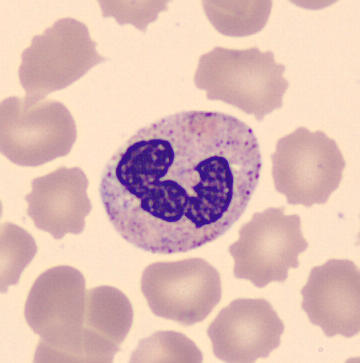 Peripheral blood smear showing a segmented neutrophil.